Bone marrow aspirate smear · cropped around one cell · May-Grünwald-Giemsa stain.
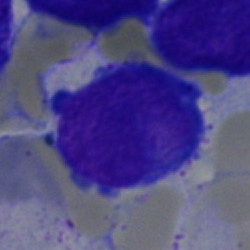
Classification — blast.